40× oil immersion · bone marrow aspirate smear
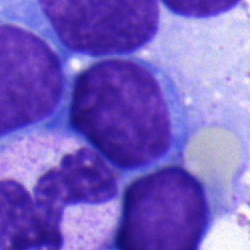

Impression — lymphocyte.